Bone marrow aspirate smear.
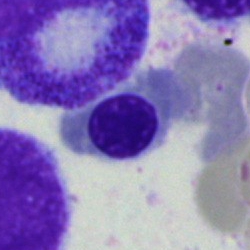A nucleated red blood cell.